Bone marrow aspirate smear; brightfield, 40× oil-immersion objective — 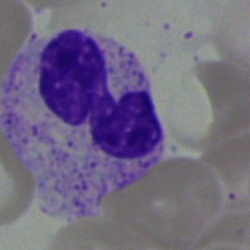

Q: What type of cell is this?
A: It is a neutrophil (band).